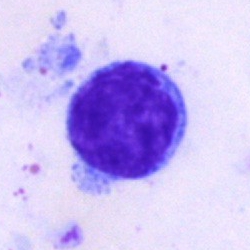
Q: What type of cell is this?
A: This is a lymphocyte.